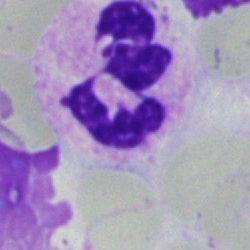The cell shown is a segmented neutrophil.